Bone marrow aspirate smear
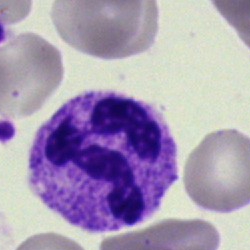

Neutrophil (segmented).